Bone marrow aspirate smear; cropped around one cell: 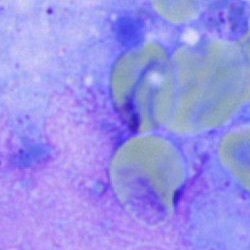 An artefact.